Bone marrow aspirate smear: 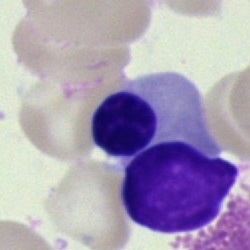

Cell type — nucleated red blood cell.